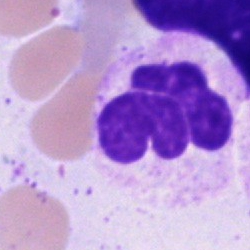
Morphology consistent with a neutrophil (segmented).